Bone marrow smear. 250×250 px. MGG-stained.
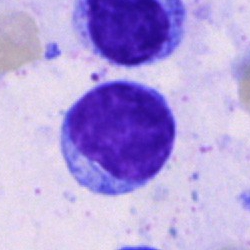

Lymphocyte.